Bone marrow smear — 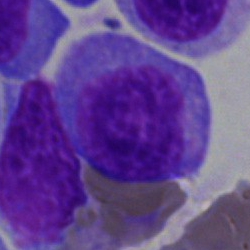
{"cell_type": "blast"}